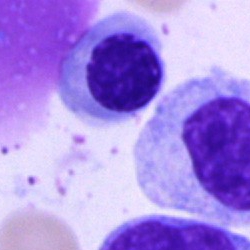

Q: What is the morphological classification of this cell?
A: It is a normoblast.